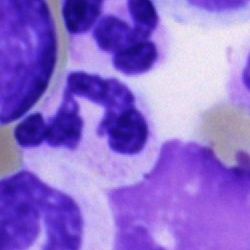
Specimen: bone marrow aspirate smear.
Classification: segmented neutrophil.